Bone marrow smear · 250×250 px — 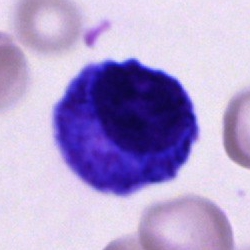 Progranulocyte.